Bone marrow smear; cell of interest centered in the field; image size 250×250:
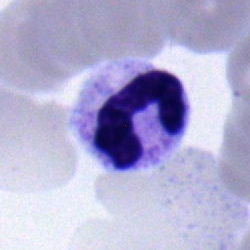Impression → neutrophil (segmented).